Bone marrow aspirate smear:
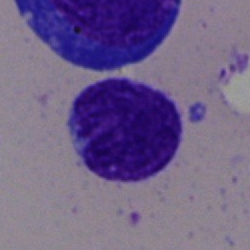
Lymphocyte.